Bone marrow aspirate smear; May-Grünwald-Giemsa stain — 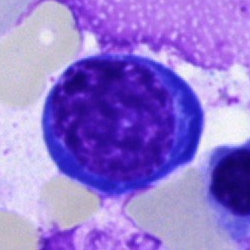

Specimen: bone marrow aspirate smear.
Morphological class: erythroblast.
Lineage: erythroid.